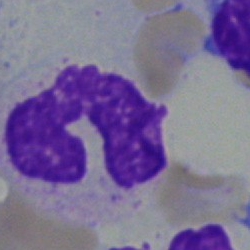

Impression → stab cell.